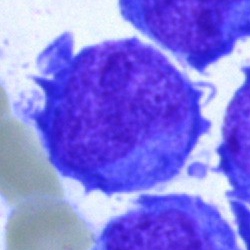
Cell type: blast.